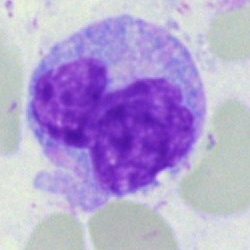

Specimen: bone marrow smear.
Cell type: monocyte.